Peripheral blood smear — 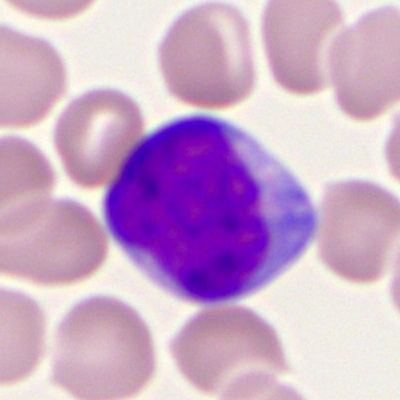
Morphology — myeloblast.